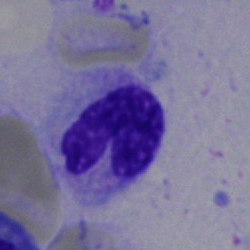
Q: What is the morphological classification of this cell?
A: Stab cell.